Field centered on one cell · 250 by 250 pixels · bone marrow smear: 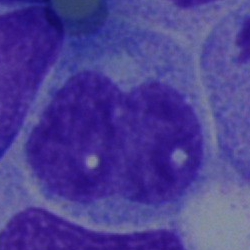Cell: monocyte.